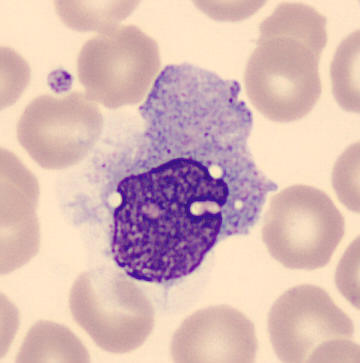
Cell type = monocyte. Acquisition: Peripheral blood smear. Single-cell crop. MGG-stained.